Bone marrow aspirate smear. Cell of interest centered in the field:
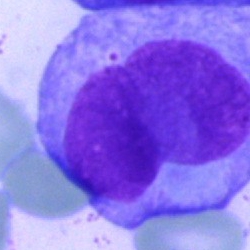 Impression — blast.